Bone marrow aspirate smear.
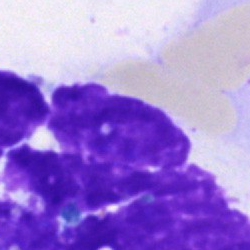 Q: What is shown here?
A: This is an artifact.